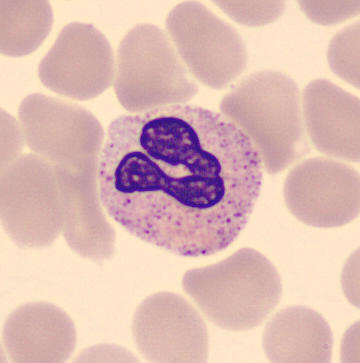
Image: Peripheral blood film.

Showing a neutrophil (band).